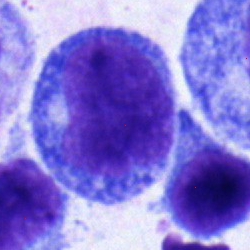 The morphological class is proerythroblast.